Image size 250×250; bone marrow smear
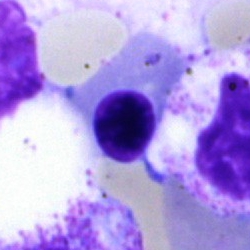

Morphological class = nucleated red blood cell.